Bone marrow smear — 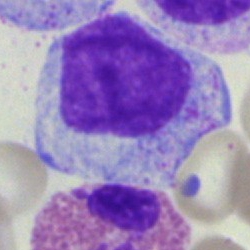Classification — myelocyte.